Bone marrow smear.
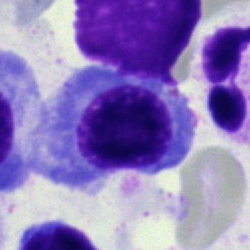

This is a normoblast.